Bone marrow smear:
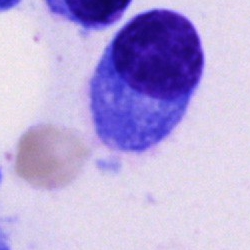
Q: What is shown here?
A: A plasma cell.